Bone marrow smear:
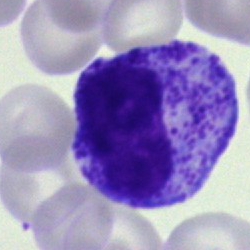

Showing a metamyelocyte.